MGG-stained. Bone marrow aspirate smear. Image size 250×250
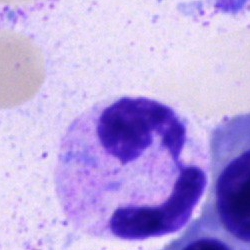
{"cell_type": "segmented neutrophil"}